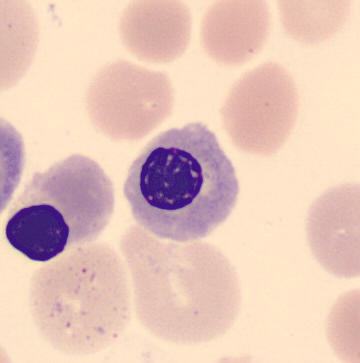CellaVision DM96; peripheral blood film.

The morphological class is normoblast.